Bone marrow smear
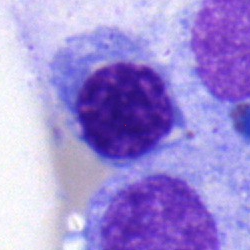

Specimen: bone marrow smear.
Classification: normoblast.